Bone marrow aspirate smear — 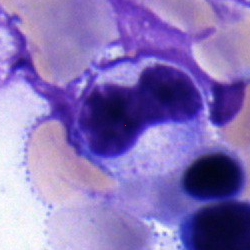Showing a stab cell.